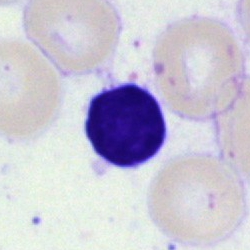 Cell at the center identified as a lymphocyte.